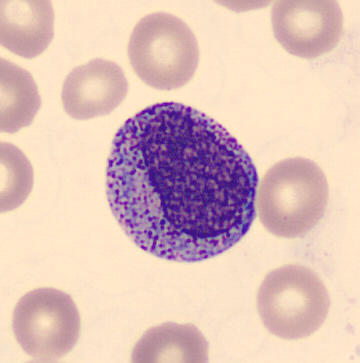

Identified as a promyelocyte.